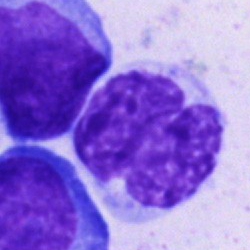

Cell type = unidentifiable cell.